Bone marrow aspirate smear — 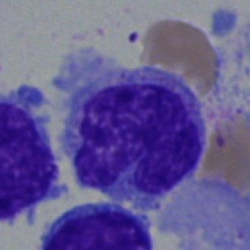

Q: Identify the cell.
A: A monocyte.